Bone marrow smear: 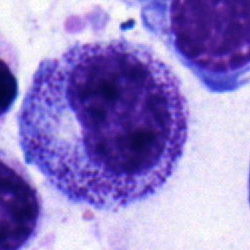
Specimen: bone marrow smear.
Cell: metamyelocyte.